Bone marrow aspirate smear
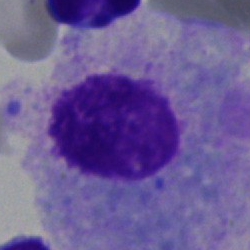 Showing an artefact.